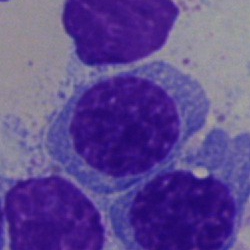The classification is lymphocyte.